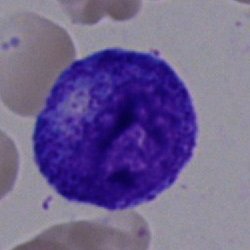

Specimen: bone marrow smear.
Cell type: myelocyte.
Lineage: myeloid.